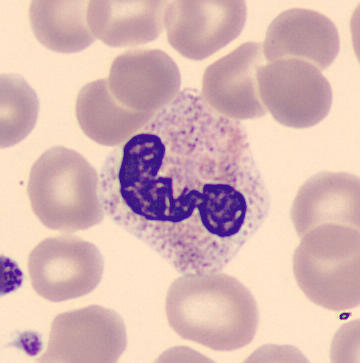
Specimen: peripheral blood film.
Cell: polymorphonuclear neutrophil.